Bone marrow smear
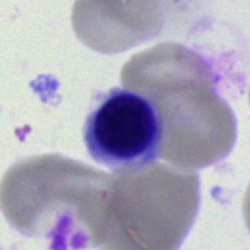 Q: Identify the cell.
A: This is an erythroblast.